250×250 px. 40× objective, oil immersion. Bone marrow aspirate smear: 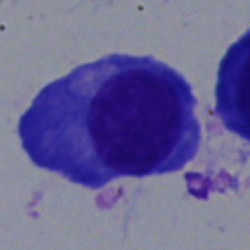A plasma cell.